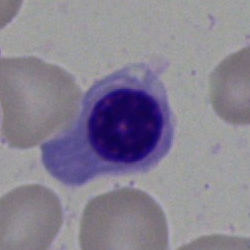
Cell at the center identified as a normoblast.